Bone marrow smear — 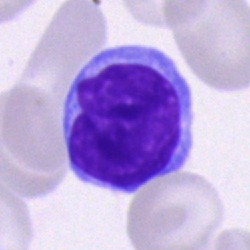 Unidentifiable cell.